Bone marrow smear: 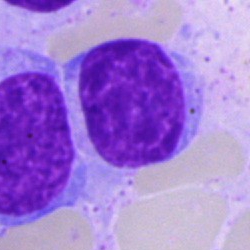
Q: Which cell type is shown here?
A: This is a lymphocyte.